Bone marrow smear · 40× oil immersion.
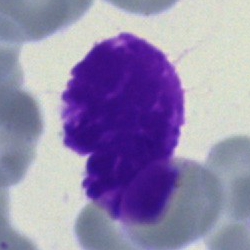

The cell type is artifact.